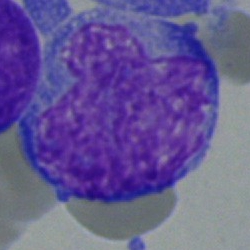Q: Identify the cell.
A: It is a blast.